Bone marrow smear. 250 by 250 pixels
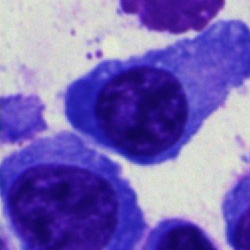

Specimen: bone marrow smear.
Classification: plasmacyte.
Lineage: lymphoid.